Bone marrow smear:
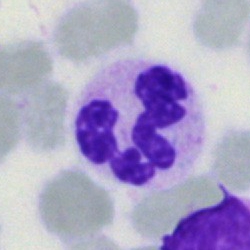 Classification = neutrophil (segmented).